Bone marrow aspirate smear — 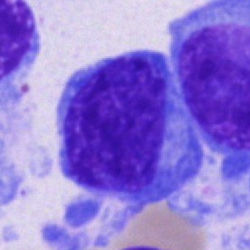The morphological class is plasmacyte.